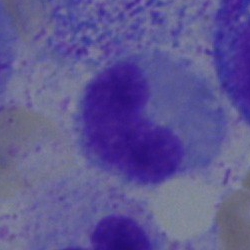Cell: band-form neutrophil.